40× oil immersion · bone marrow smear:
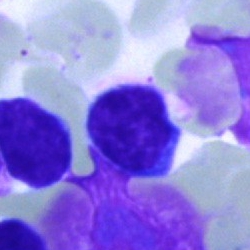{"cell_type": "lymphocyte", "lineage": "lymphoid"}